Bone marrow aspirate smear.
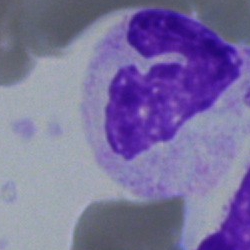

The cell type is segmented neutrophil.